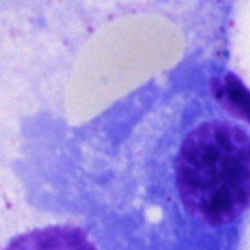 Morphological class: plasma cell.